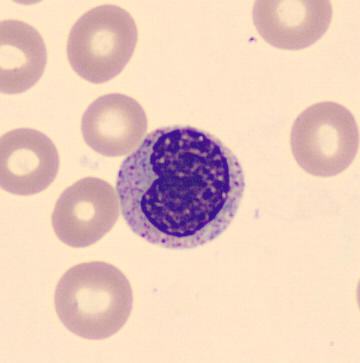

A metamyelocyte. Image: Peripheral blood smear.